Brightfield, 40× oil-immersion objective. Bone marrow aspirate smear:
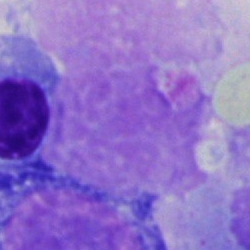Specimen: bone marrow aspirate smear.
Classification: artefact.